Bone marrow smear
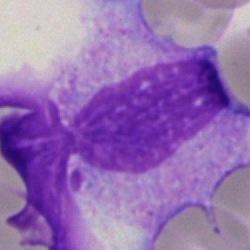 Q: What is shown here?
A: An artefact.